Bone marrow aspirate smear.
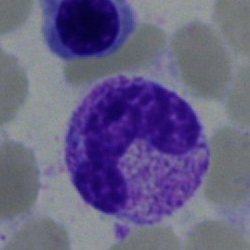
Band neutrophil.